Bone marrow aspirate smear
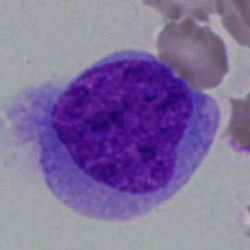Specimen: bone marrow aspirate smear.
Morphological class: blast cell.